Bone marrow aspirate smear: 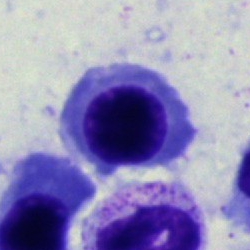Specimen: bone marrow smear.
Cell type: erythroblast.
Lineage: erythroid.